Bone marrow smear; MGG-stained
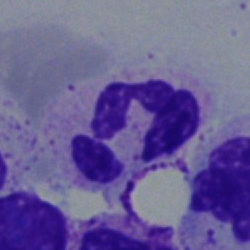
Morphology consistent with a neutrophil (segmented).